Brightfield, 40× oil-immersion objective; bone marrow aspirate smear; May-Grünwald-Giemsa/Pappenheim stain
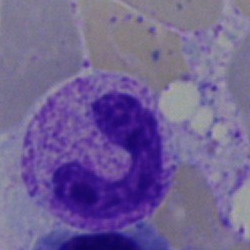

Morphology consistent with a segmented neutrophil.